Bone marrow aspirate smear. Brightfield microscopy, 40× oil immersion — 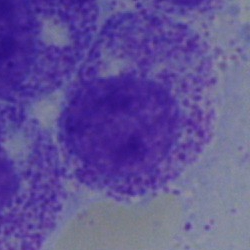

Cell at the center identified as a myelocyte.